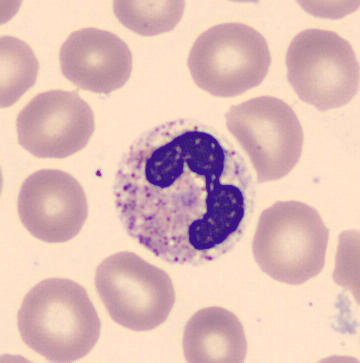 Identified as a band-form neutrophil.